400 by 400 pixels; peripheral blood film
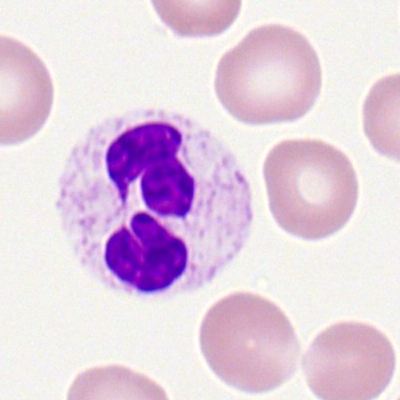Morphological class = neutrophil (segmented).